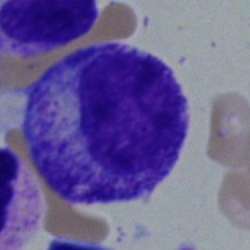Cell — myelocyte.